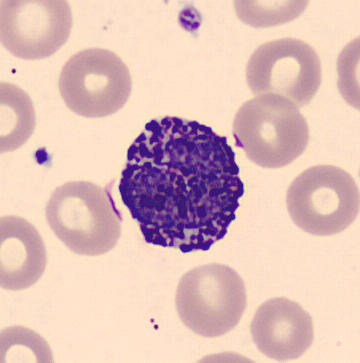Q: What is this?
A: A basophil. Preparation: 360 by 363 pixels · peripheral blood film.